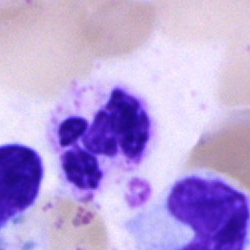 Cell type — segmented neutrophil.